Romanowsky-type stain. Peripheral blood smear: 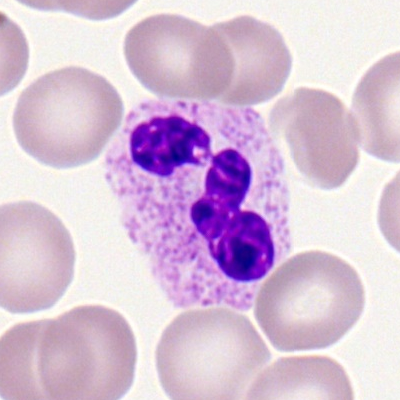

Q: What is the morphological classification of this cell?
A: It is a polymorphonuclear neutrophil.